Single-cell crop; peripheral blood smear.
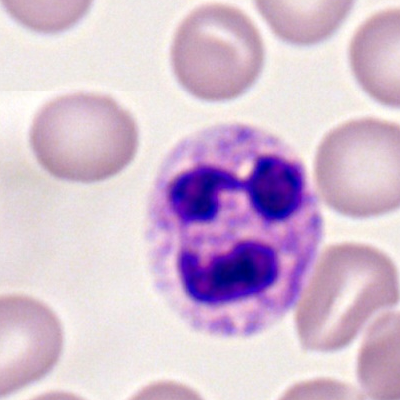
Neutrophil (segmented).